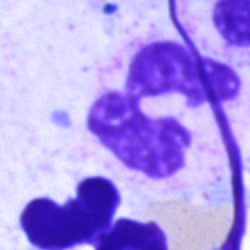A segmented neutrophil on a bone marrow smear.